Bone marrow aspirate smear:
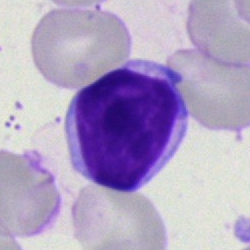Q: Identify the cell.
A: A lymphocyte.